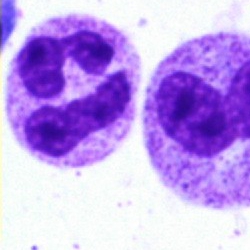
Cell type = segmented neutrophil.